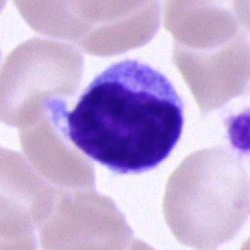Specimen: bone marrow aspirate smear.
Morphological class: lymphocyte.